Bone marrow smear · cropped around one cell
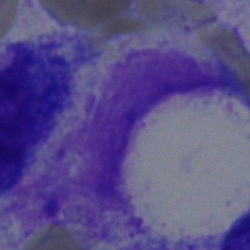

The cell shown is an artifact.